Bone marrow aspirate smear · single-cell crop · 250×250: 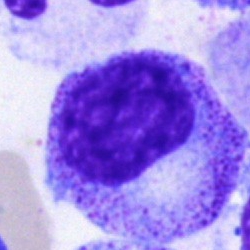Progranulocyte.